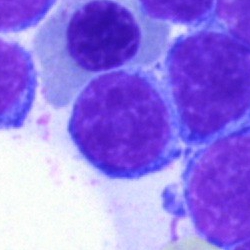
Cell — lymphocyte.